MGG-stained. Bone marrow smear: 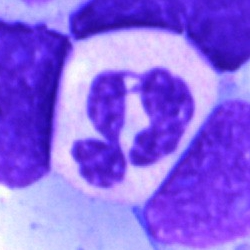The cell shown is a polymorphonuclear neutrophil.